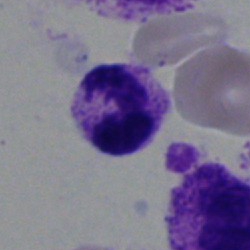Bone marrow aspirate smear, cell at the center — polymorphonuclear neutrophil.